Pappenheim-stained; field centered on one cell; bone marrow smear — 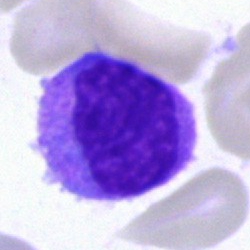

Morphology — monocyte.